Bone marrow smear. 250×250 px.
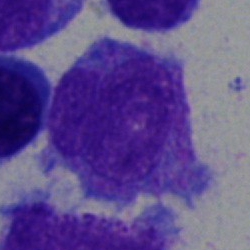

A progranulocyte.